Bone marrow smear — 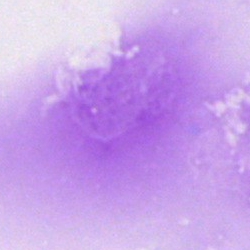 Q: What is shown here?
A: It is an artefact.